Bone marrow aspirate smear · cell of interest centered in the field — 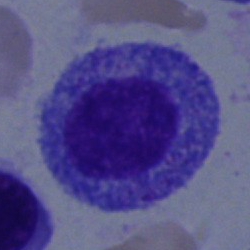
Q: Which cell type is shown here?
A: A promyelocyte.